Cropped around one cell · brightfield microscopy, 40× oil immersion · bone marrow smear.
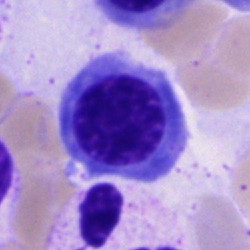This is an erythroblast.